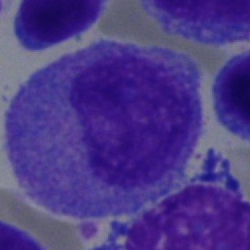

A myelocyte on a bone marrow smear.